40× objective, oil immersion; bone marrow aspirate smear:
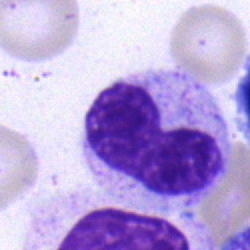 This is a neutrophil (band).